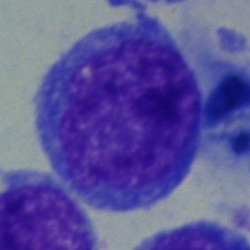
Bone marrow aspirate smear, cell at the center — blast cell.